Peripheral blood smear — 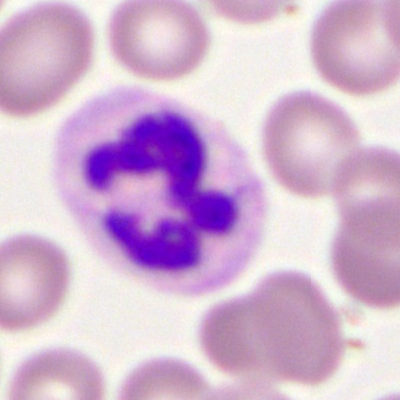
Showing a neutrophil (segmented).